250×250; single-cell crop; bone marrow smear: 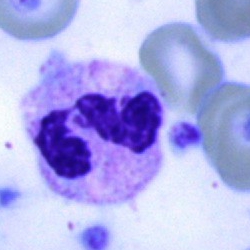

Specimen: bone marrow aspirate smear.
Cell type: segmented neutrophil.
Lineage: myeloid.